Bone marrow aspirate smear · 250 by 250 pixels
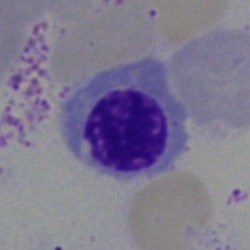

Nucleated red blood cell.